Bone marrow aspirate smear · brightfield, 40× oil-immersion objective.
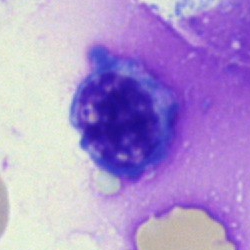

Normoblast.